Bone marrow smear; brightfield microscopy, 40× oil immersion.
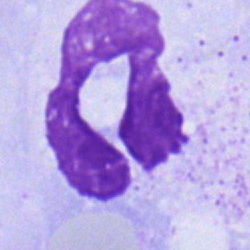

The cell type is segmented neutrophil.